Bone marrow aspirate smear · brightfield microscopy, 40× oil immersion: 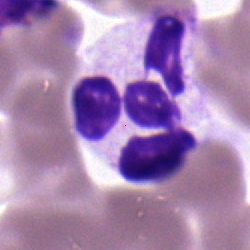

This is a polymorphonuclear neutrophil.